Bone marrow aspirate smear.
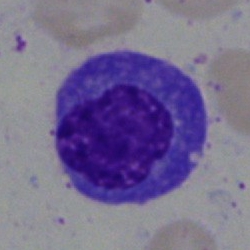 Impression — plasmacyte.